Bone marrow smear · 40× oil immersion: 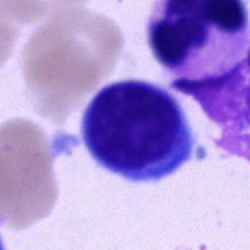
Morphological class — lymphocyte.